40× objective, oil immersion · bone marrow smear:
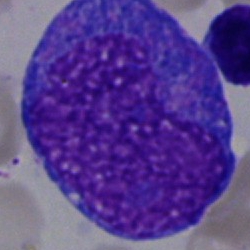 Morphology — progranulocyte.